Bone marrow smear. Pappenheim-stained. Field centered on one cell:
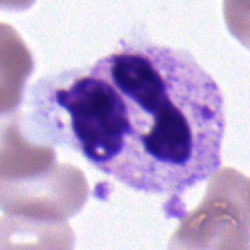

Morphology → segmented neutrophil.